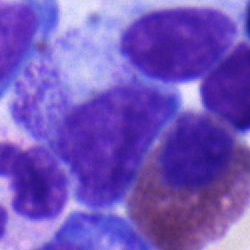

Myelocyte.